Bone marrow smear. Brightfield microscopy, 40× oil immersion:
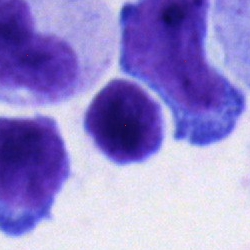 Q: What type of cell is this?
A: Lymphocyte.